Bone marrow smear · MGG-stained:
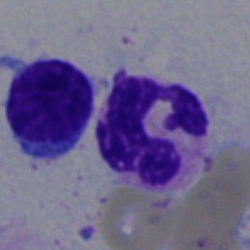

Cell type: segmented neutrophil.